Bone marrow smear. Cropped around one cell
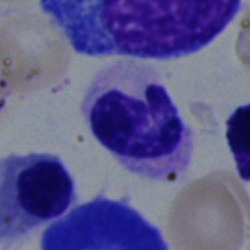
{"cell_type": "segmented neutrophil"}